Peripheral blood smear. 100× oil immersion. Romanowsky-stained: 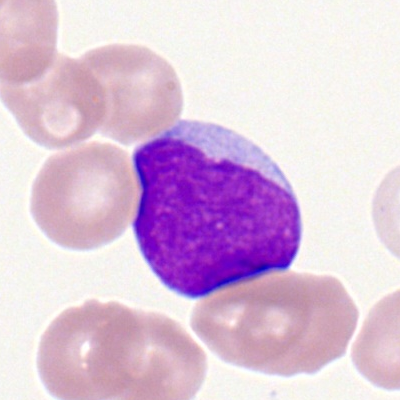 Morphology — myeloblast.